40× objective, oil immersion. MGG-stained. Bone marrow smear:
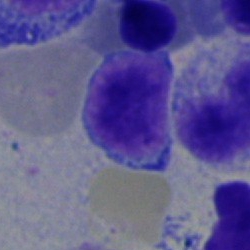

This is a lymphocyte.